Bone marrow smear — 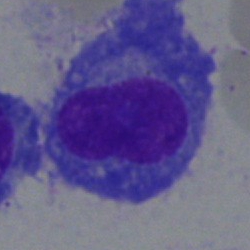

Q: Identify the cell.
A: This is a plasma cell.